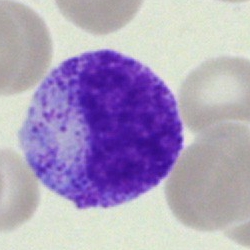

Bone marrow smear showing a myelocyte.